40× objective, oil immersion · bone marrow smear:
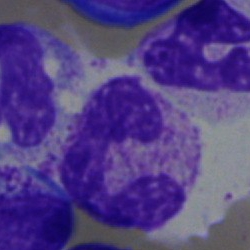Band neutrophil.